Bone marrow smear
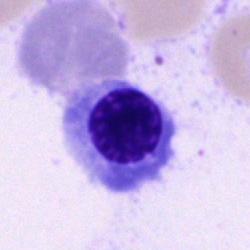Q: What type of cell is this?
A: This is an erythroblast.